May-Grünwald-Giemsa stain. Bone marrow smear. Cropped around one cell:
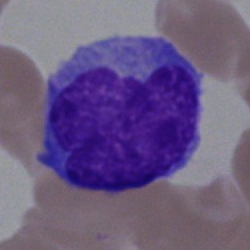 The cell shown is a blast.